Bone marrow aspirate smear. May-Grünwald-Giemsa/Pappenheim stain: 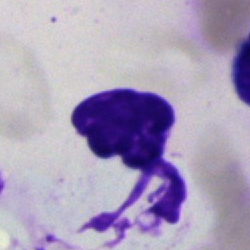Q: What is shown here?
A: This is an artefact.